250 by 250 pixels; bone marrow aspirate smear
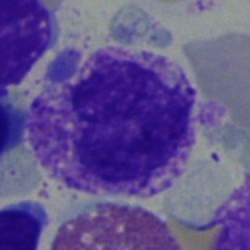

Myelocyte.